40× oil immersion · bone marrow smear · image size 250×250.
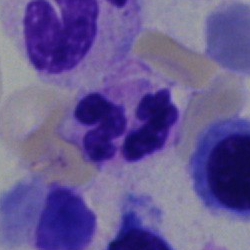Cell at the center identified as a polymorphonuclear neutrophil.